250 by 250 pixels; MGG-stained; bone marrow smear.
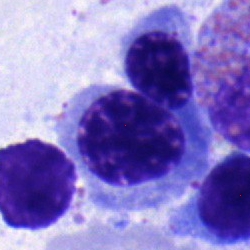Cell = nucleated red blood cell.